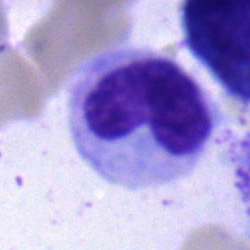

Metamyelocyte.